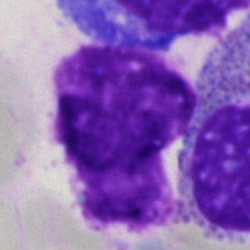

The cell type is artefact.